Bone marrow aspirate smear · brightfield, 40× oil-immersion objective — 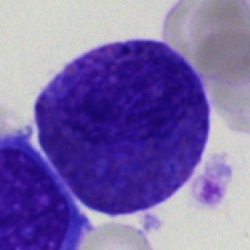 Q: What type of cell is this?
A: Eosinophil.